Romanowsky-stained; peripheral blood smear
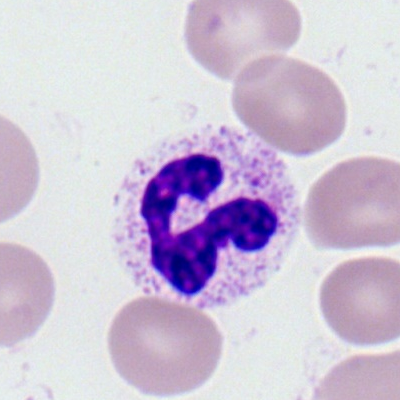Specimen: peripheral blood film.
Cell type: neutrophil (segmented).
Lineage: myeloid.